Bone marrow aspirate smear: 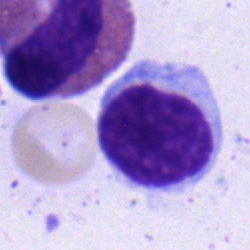
Q: What type of cell is this?
A: A lymphocyte.